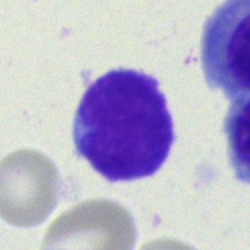

Cell: lymphocyte.